Image size 250×250; bone marrow smear.
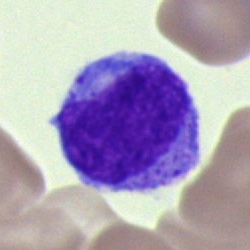 Q: What is the morphological classification of this cell?
A: It is a lymphocyte.